Peripheral blood film. 400×400 px:
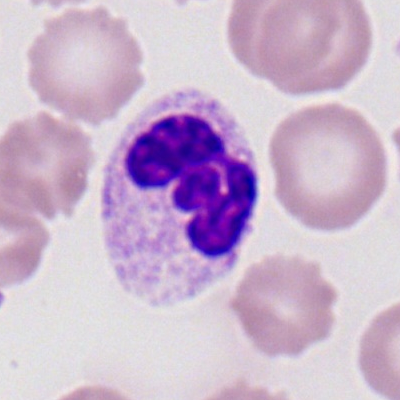Cell — polymorphonuclear neutrophil.